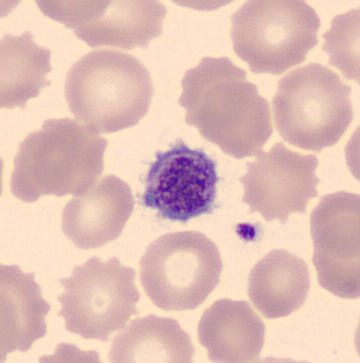
Q: What is shown here?
A: Platelet.